Bone marrow smear.
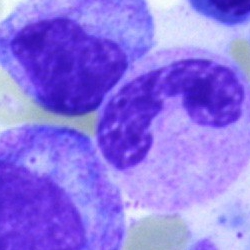The cell type is segmented neutrophil.